Bone marrow aspirate smear; cropped around one cell; 250×250 px: 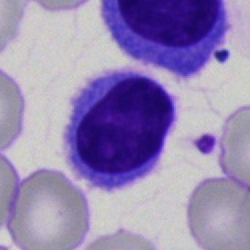

Classification: lymphocyte.